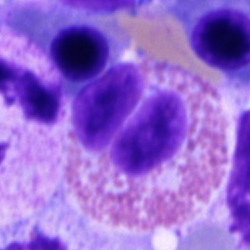 The cell shown is an eosinophilic granulocyte.